MGG-stained · cropped around one cell · bone marrow smear
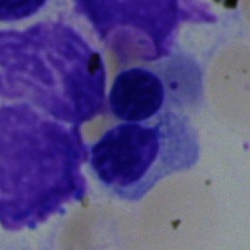Morphology consistent with a nucleated red blood cell.